Field centered on one cell. Bone marrow smear. May-Grünwald-Giemsa stain:
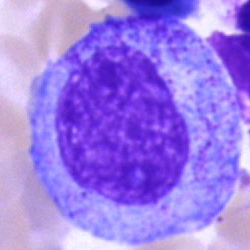 A promyelocyte.